Bone marrow smear — 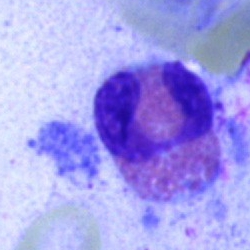

Classification: eosinophil.